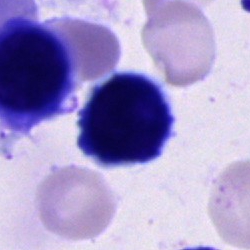

This is an unidentifiable cell.